Bone marrow aspirate smear. 250×250. Brightfield, 40× oil-immersion objective: 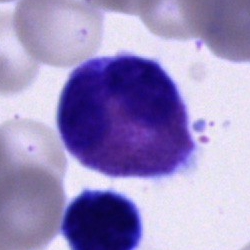 The cell type is eosinophilic granulocyte.